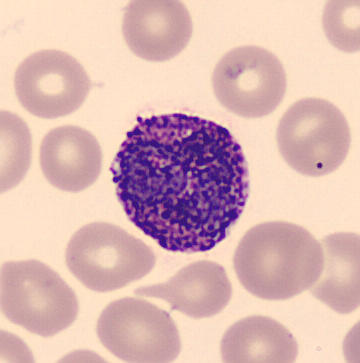 Basophilic granulocyte. 360×363 px; peripheral blood film; single-cell crop.